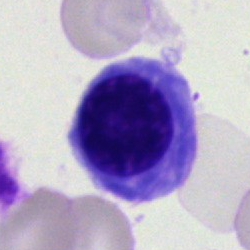Q: What is the morphological classification of this cell?
A: A normoblast.